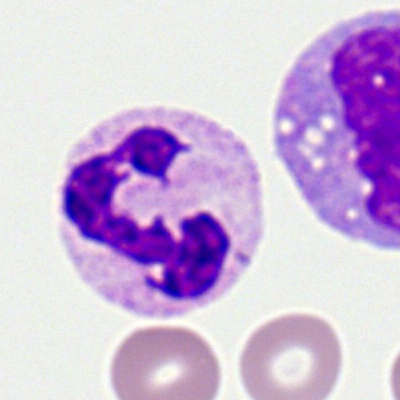
Q: Identify the cell.
A: This is a polymorphonuclear neutrophil.